Bone marrow smear. 250×250 px: 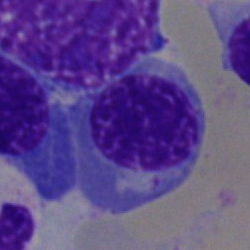Showing an erythroblast.